MGG-stained; bone marrow smear.
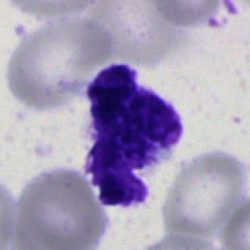 Showing an artefact.